Bone marrow smear · 250×250 px.
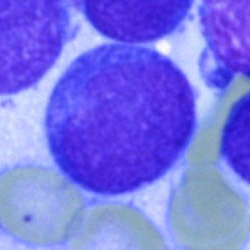 This is a blast.